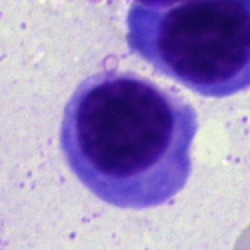Specimen: bone marrow smear.
Morphological class: normoblast.
Lineage: erythroid.